Single-cell crop; May-Grünwald-Giemsa stain; bone marrow smear
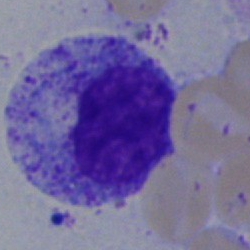
Q: What is shown here?
A: A myelocyte.